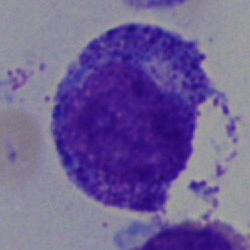 The morphological class is progranulocyte.